Bone marrow smear; single-cell crop
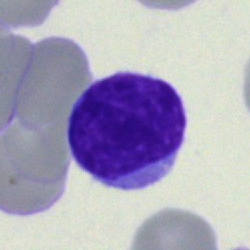 Q: What is the morphological classification of this cell?
A: Lymphocyte.